250×250 · bone marrow aspirate smear · 40× objective, oil immersion — 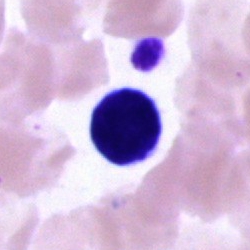

Morphological class — lymphocyte.